Peripheral blood film · cropped around one cell — 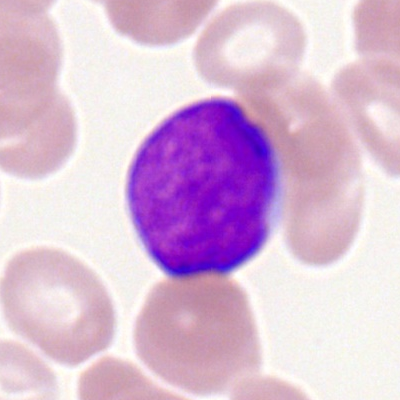
The cell is myeloid blast.